Peripheral blood smear:
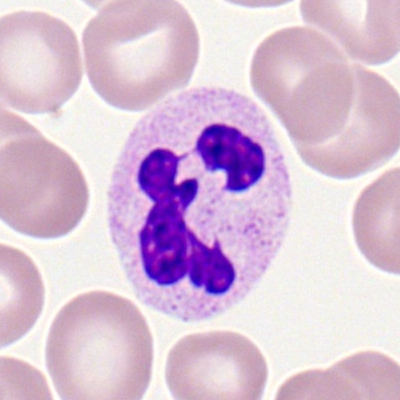 Impression — segmented neutrophil.